250×250; bone marrow smear
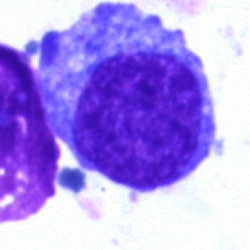
Q: Identify the cell.
A: It is a blast.